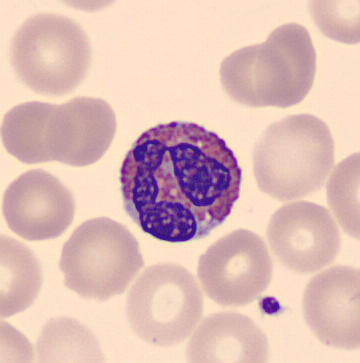
The cell is eosinophilic granulocyte.
Image: Peripheral blood film.